Bone marrow smear.
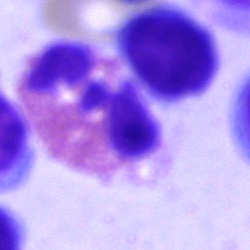
Q: What is the morphological classification of this cell?
A: An eosinophil.